40× oil immersion; bone marrow aspirate smear; MGG-stained — 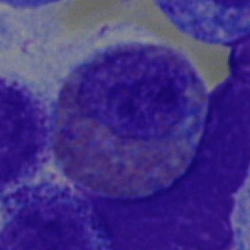
{"cell_type": "eosinophil"}